Bone marrow aspirate smear. 40× objective, oil immersion. May-Grünwald-Giemsa/Pappenheim stain:
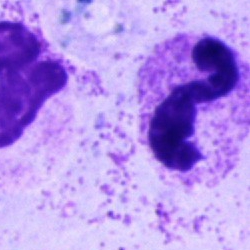 This is a neutrophil (segmented).